Peripheral blood smear · brightfield, 100× oil-immersion objective · 400 by 400 pixels
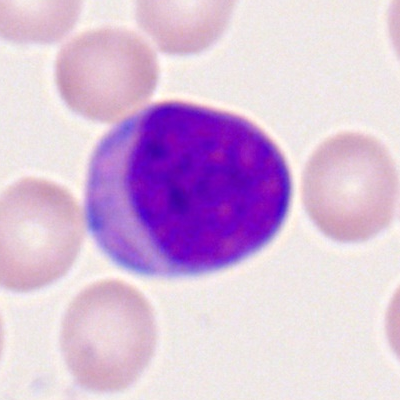Morphology consistent with a myeloid blast.